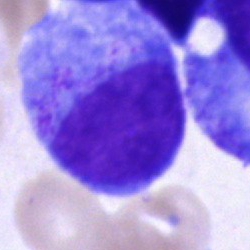

Showing a promyelocyte.